Bone marrow smear · brightfield, 40× oil-immersion objective
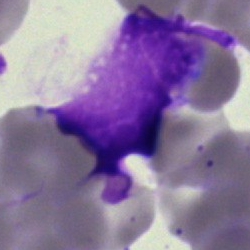 Classification: artifact.